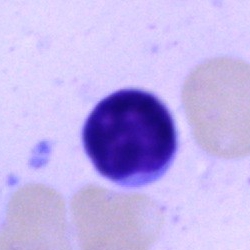 Impression → lymphocyte.